Bone marrow smear
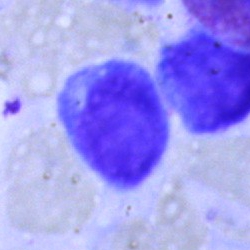
The morphological class is lymphocyte.